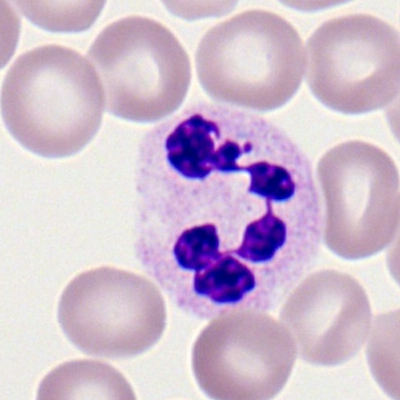

The classification is segmented neutrophil.